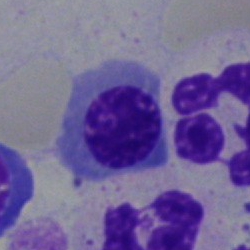{"cell_type": "nucleated red cell", "lineage": "erythroid"}